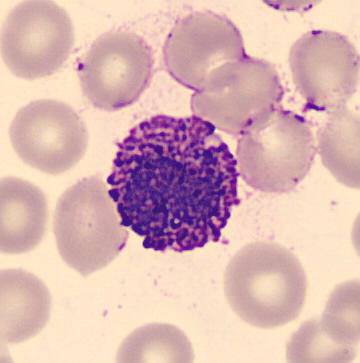Morphological class: basophilic granulocyte.